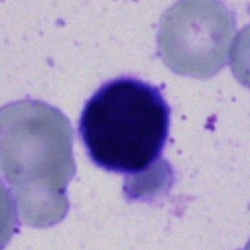
Morphological class — artifact.